40× objective, oil immersion. Bone marrow smear: 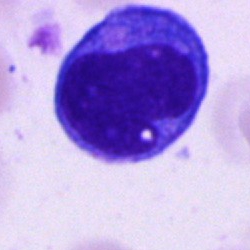Specimen: bone marrow smear.
Morphological class: monocyte.
Lineage: myeloid.